Bone marrow smear · MGG-stained · field centered on one cell — 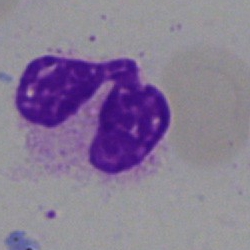

Cell type: neutrophil (segmented).